Bone marrow aspirate smear — 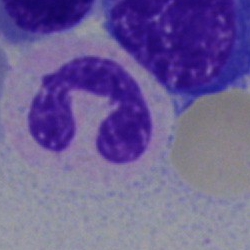
Polymorphonuclear neutrophil.